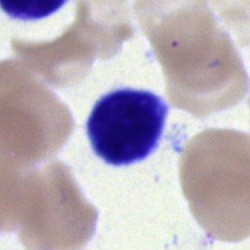 This is a lymphocyte.